Bone marrow aspirate smear: 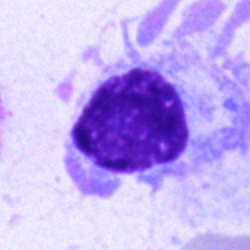
Morphological class — plasma cell.